Bone marrow smear — 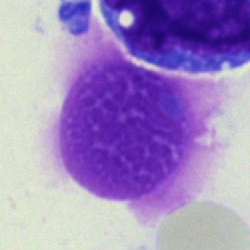
Classification = artefact.